Bone marrow aspirate smear.
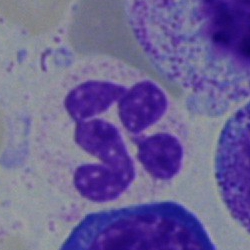A neutrophil (segmented).